Bone marrow aspirate smear: 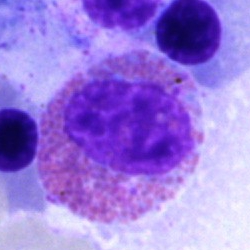Classification — eosinophil.